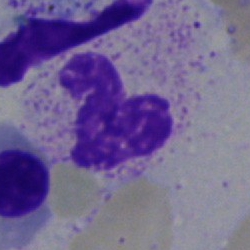

{"cell_type": "segmented neutrophil", "lineage": "myeloid"}